May-Grünwald-Giemsa stain. Bone marrow aspirate smear. Field centered on one cell — 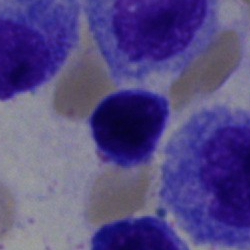 A lymphocyte.